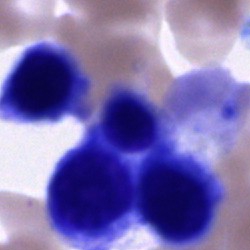The cell is unidentifiable cell.